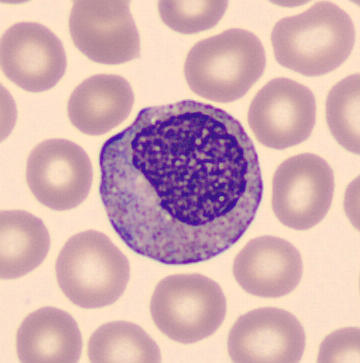

Q: Which cell type is shown here?
A: Myelocyte. Peripheral blood smear.